Bone marrow aspirate smear
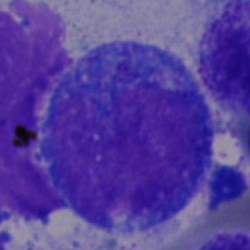
Morphological class = progranulocyte.